Bone marrow aspirate smear · 40× oil immersion
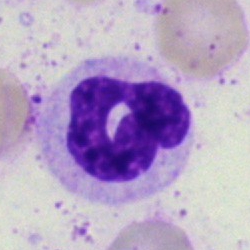 The cell shown is a neutrophil (segmented).